Bone marrow aspirate smear. Brightfield, 40× oil-immersion objective: 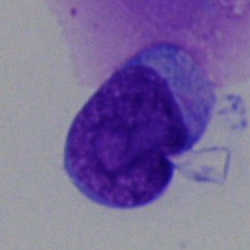

Morphological class — blast.